Cell of interest centered in the field · bone marrow smear:
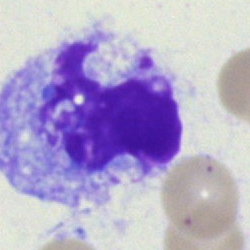{"cell_type": "artefact"}